250×250. Bone marrow smear.
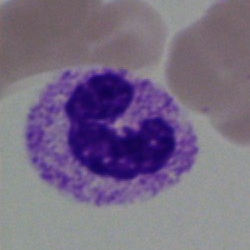This is a neutrophil (segmented).